Peripheral blood film — 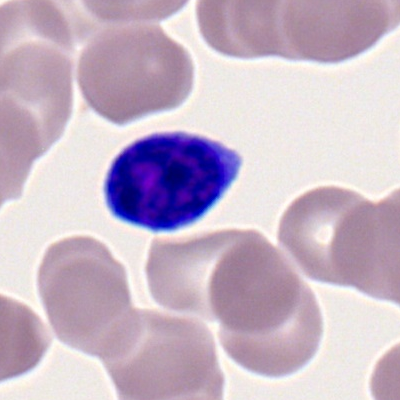
Specimen: peripheral blood film.
Cell: lymphocyte.